Bone marrow aspirate smear; brightfield microscopy, 40× oil immersion
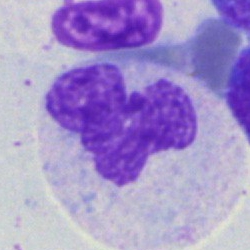
Segmented neutrophil.